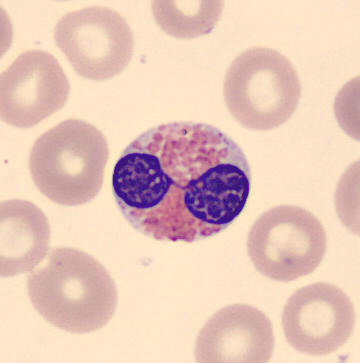 Impression → eosinophilic granulocyte.